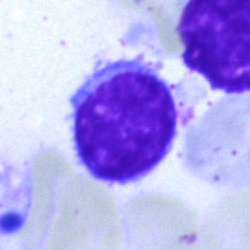
Cell type = lymphocyte.